Brightfield, 100× oil-immersion objective. Cell of interest centered in the field. Peripheral blood smear:
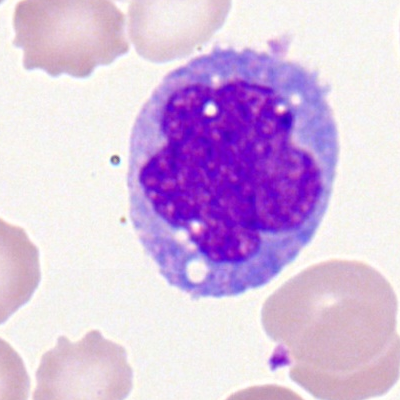
Morphology → monocyte.